Bone marrow smear:
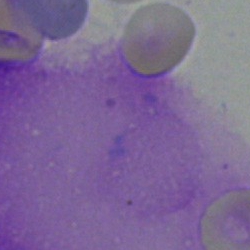 This is an artifact.